Single-cell crop. 250×250 px. Bone marrow aspirate smear:
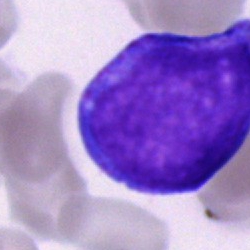 Specimen: bone marrow smear.
Classification: blast.